Bone marrow aspirate smear
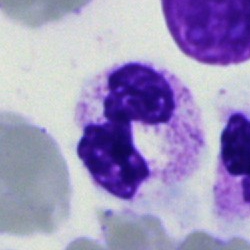
Impression — segmented neutrophil.